Bone marrow smear · May-Grünwald-Giemsa/Pappenheim stain
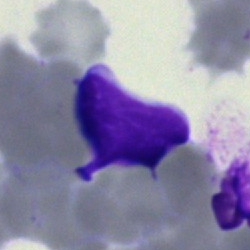
Classification = lymphocyte.